Bone marrow aspirate smear.
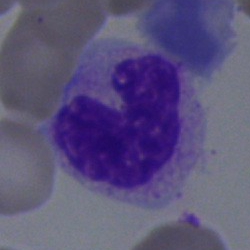

Morphology consistent with a stab cell.